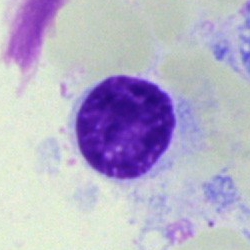

Specimen: bone marrow aspirate smear.
Classification: hairy cell.